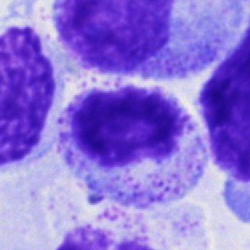Cell type: myelocyte.